Bone marrow aspirate smear.
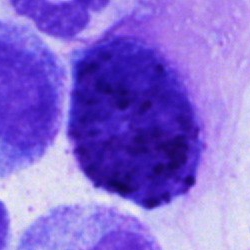 Q: What cell is this?
A: It is a basophilic granulocyte.